Bone marrow smear — 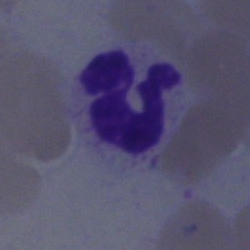 Specimen: bone marrow smear.
Classification: neutrophil (segmented).
Lineage: myeloid.